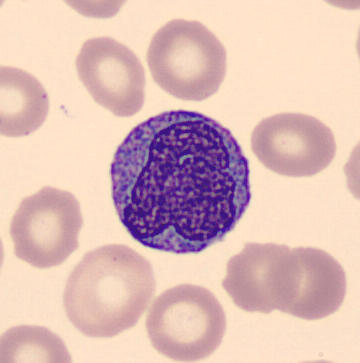

Preparation: Peripheral blood film. Imaged on a CellaVision DM96 analyser. 360×363.
A monocyte.